Bone marrow smear.
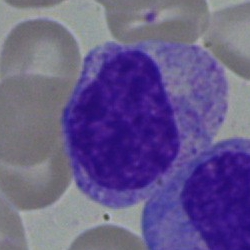Q: Identify the cell.
A: This is a myelocyte.